Bone marrow smear · single-cell crop · brightfield, 40× oil-immersion objective:
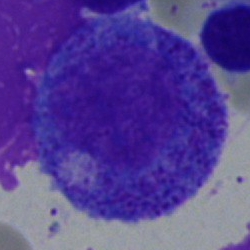A promyelocyte.